Bone marrow aspirate smear.
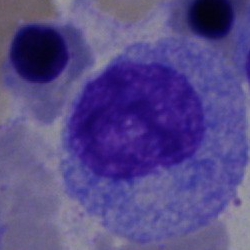Cell — promyelocyte.